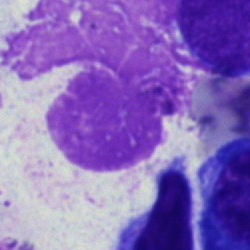This is an artefact.